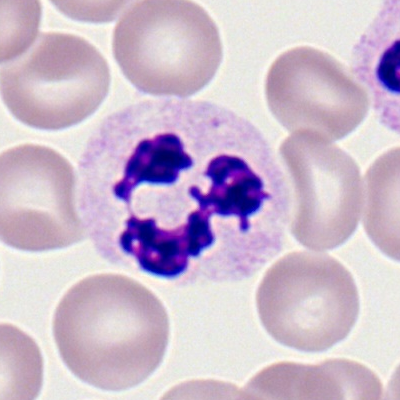
Cell = neutrophil (segmented).